Bone marrow aspirate smear:
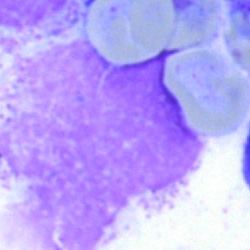

The cell is artifact.